Bone marrow smear · cell of interest centered in the field · brightfield microscopy, 40× oil immersion
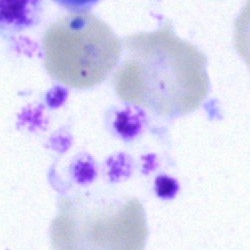

{"cell_type": "artifact"}